Brightfield, 40× oil-immersion objective. Bone marrow aspirate smear — 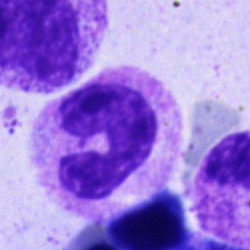

{"cell_type": "stab cell"}